Cropped around one cell. Brightfield microscopy, 40× oil immersion. Bone marrow smear — 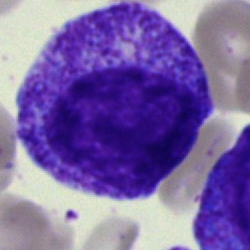
Specimen: bone marrow aspirate smear.
Morphological class: myelocyte.